Bone marrow smear:
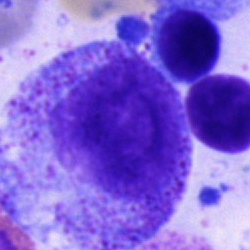Promyelocyte.